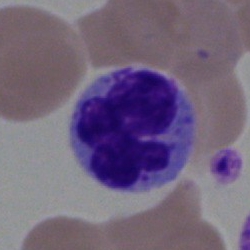Q: What cell is this?
A: This is a monocyte.